Bone marrow aspirate smear — 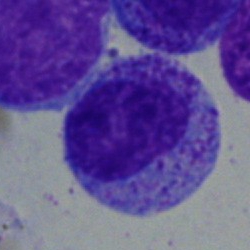Cell at the center identified as a myelocyte.